Bone marrow smear — 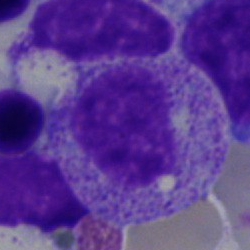Morphology consistent with a myelocyte.